Bone marrow aspirate smear: 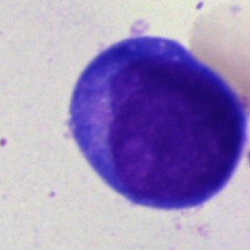

Classification: blast.